Bone marrow aspirate smear
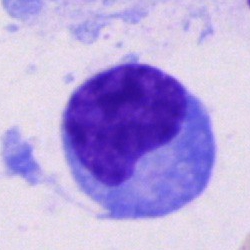
Plasma cell.